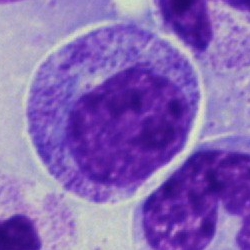
Cell at the center identified as a myelocyte.